Bone marrow aspirate smear. MGG-stained.
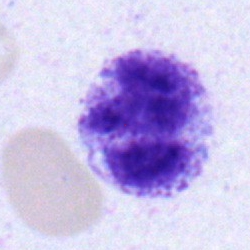 Morphology → stab cell.